Bone marrow smear. Cell of interest centered in the field:
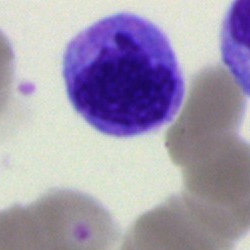

Q: Identify the cell.
A: A monocyte.